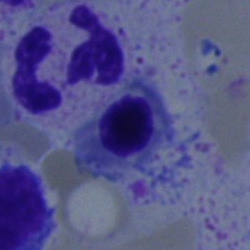

Cell type = polymorphonuclear neutrophil.